Bone marrow smear; 250×250 px
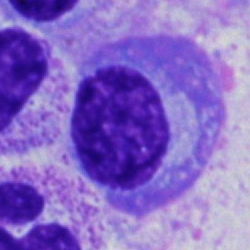
This is a plasmacyte.